Peripheral blood film
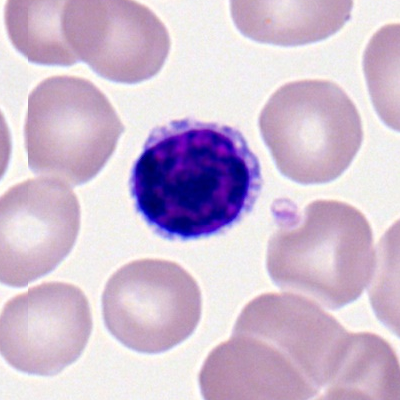Cell — lymphocyte.